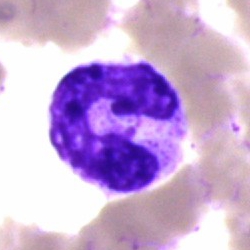

The cell type is segmented neutrophil.